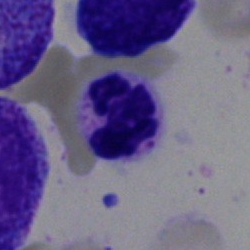
Morphology — segmented neutrophil.